Bone marrow aspirate smear.
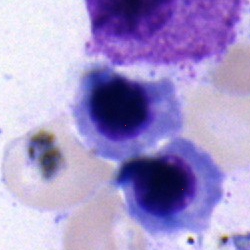

Impression → normoblast.